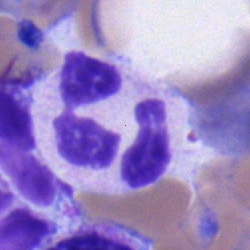
Cell at the center identified as a segmented neutrophil.